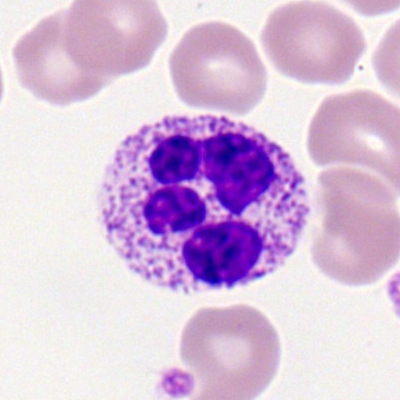
Classification — segmented neutrophil.